May-Grünwald-Giemsa/Pappenheim stain; bone marrow aspirate smear: 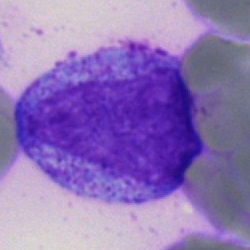

Cell at the center identified as a myelocyte.